Brightfield microscopy, 40× oil immersion; bone marrow smear
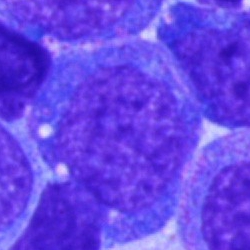
Progranulocyte.